Bone marrow aspirate smear — 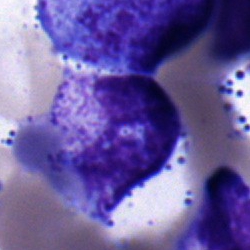
Specimen: bone marrow smear.
Cell: polymorphonuclear neutrophil.
Lineage: myeloid.